250×250. Bone marrow smear
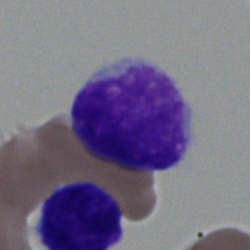

Classification = lymphocyte.